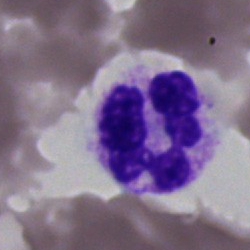

Morphology consistent with a neutrophil (segmented).